Peripheral blood film
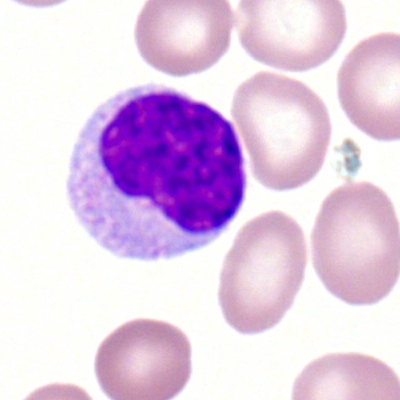
Morphology consistent with a typical lymphocyte.